Image size 250×250 · bone marrow aspirate smear · May-Grünwald-Giemsa/Pappenheim stain:
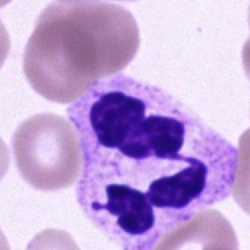 Q: What is the morphological classification of this cell?
A: Neutrophil (segmented).